Bone marrow aspirate smear:
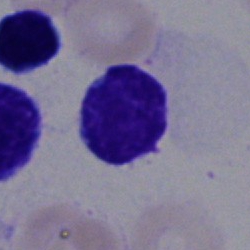
{"cell_type": "lymphocyte", "lineage": "lymphoid"}